Bone marrow aspirate smear. May-Grünwald-Giemsa/Pappenheim stain. 40× oil immersion:
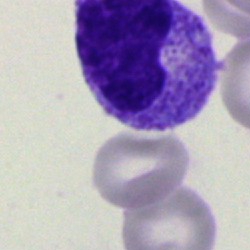

Myelocyte.